Bone marrow aspirate smear — 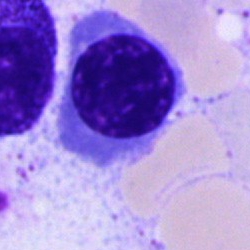Showing a nucleated red cell.